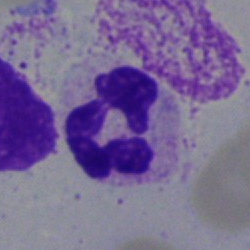

The cell shown is a segmented neutrophil.